Bone marrow aspirate smear: 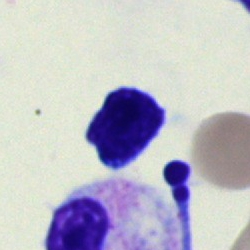
Specimen: bone marrow smear.
Classification: artifact.